Bone marrow aspirate smear — 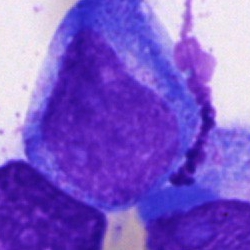Specimen: bone marrow smear.
Cell type: blast.